Bone marrow smear · field centered on one cell · 40× objective, oil immersion — 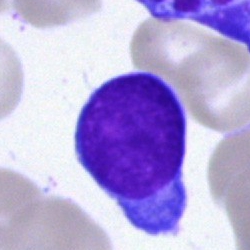

Q: Which cell type is shown here?
A: It is a blast.